Brightfield microscopy, 40× oil immersion · bone marrow smear
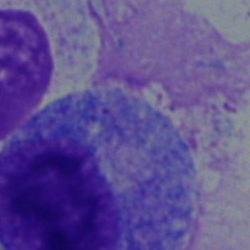
Showing a promyelocyte.